Bone marrow aspirate smear:
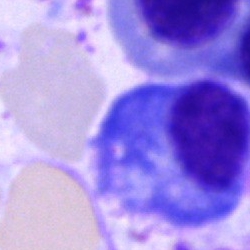
Q: What is the morphological classification of this cell?
A: Plasmacyte.